Bone marrow aspirate smear · 40× oil immersion
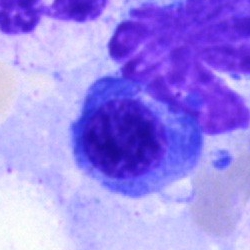Showing a plasmacyte.